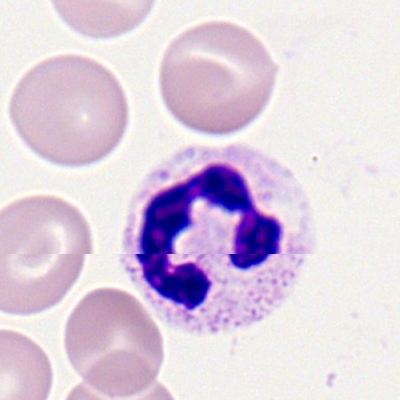

Cell type — polymorphonuclear neutrophil.